Bone marrow smear · 40× objective, oil immersion:
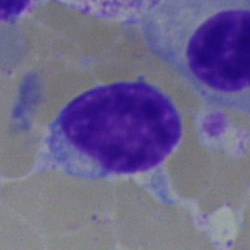 Q: What is shown here?
A: This is a lymphocyte.